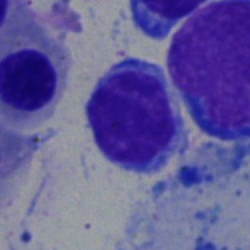 Morphological class: lymphocyte.